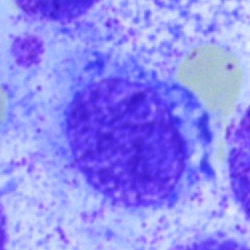

Specimen: bone marrow aspirate smear.
Cell: lymphocyte.